Bone marrow aspirate smear:
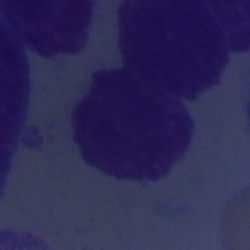Morphology → artefact.